Bone marrow smear · May-Grünwald-Giemsa/Pappenheim stain:
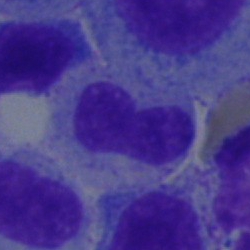The cell shown is a metamyelocyte.